May Grünwald-Giemsa stain; peripheral blood smear: 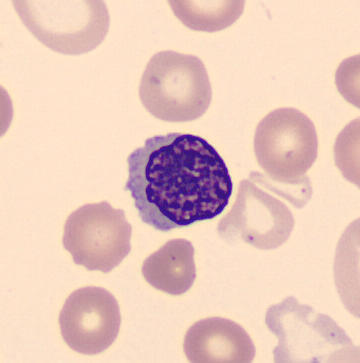

Q: Which cell type is shown here?
A: This is a normoblast.